Bone marrow aspirate smear. Brightfield, 40× oil-immersion objective — 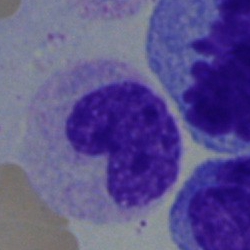 This is a stab cell.